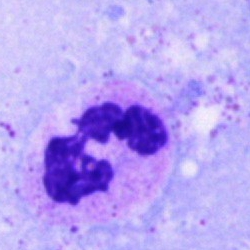 Cell at the center identified as a neutrophil (segmented).